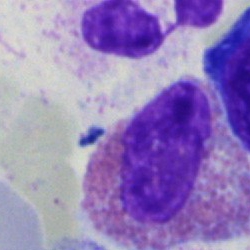 The cell shown is an eosinophil.